Bone marrow smear · brightfield microscopy, 40× oil immersion · cell of interest centered in the field: 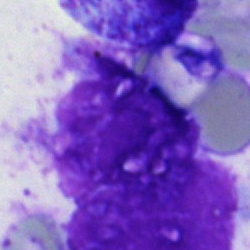The classification is artifact.